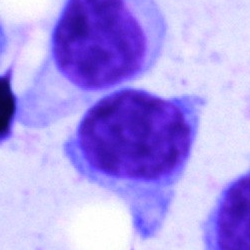
Specimen: bone marrow smear.
Cell type: lymphocyte.